Bone marrow aspirate smear · brightfield microscopy, 40× oil immersion: 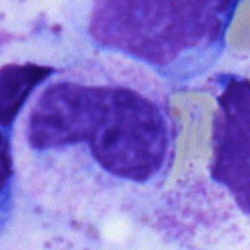
Specimen: bone marrow aspirate smear.
Cell type: metamyelocyte.